Bone marrow smear. Brightfield, 40× oil-immersion objective: 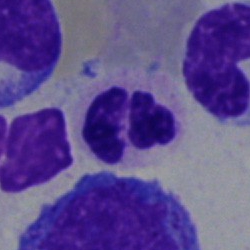

Cell type = polymorphonuclear neutrophil.